Cell of interest centered in the field. Image size 250×250. Bone marrow smear
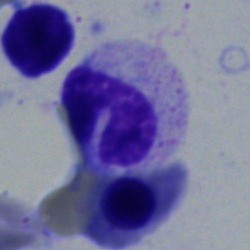
Morphological class: band neutrophil.